Bone marrow aspirate smear. Pappenheim-stained.
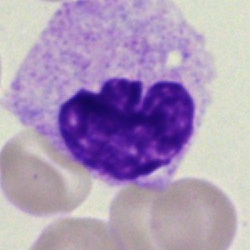Specimen: bone marrow aspirate smear.
Classification: segmented neutrophil.
Lineage: myeloid.